Bone marrow smear. May-Grünwald-Giemsa/Pappenheim stain. Single-cell crop: 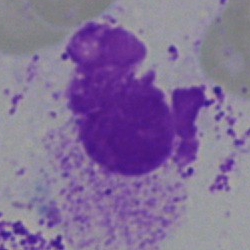{"cell_type": "artifact"}